Peripheral blood smear. Field centered on one cell — 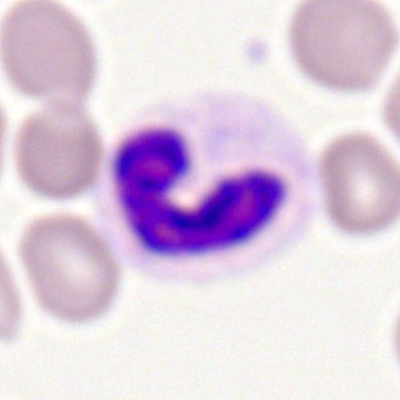

The cell is band-form neutrophil.